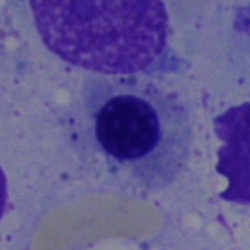
{"cell_type": "nucleated red blood cell"}